Bone marrow aspirate smear; brightfield, 40× oil-immersion objective
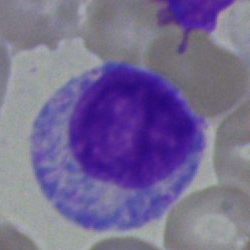Classification — progranulocyte.